Cell of interest centered in the field. Bone marrow aspirate smear. Brightfield, 40× oil-immersion objective.
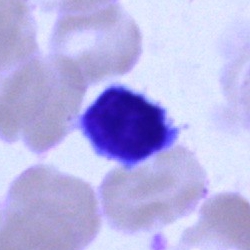Lymphocyte.